Cell of interest centered in the field. MGG-stained. Bone marrow aspirate smear: 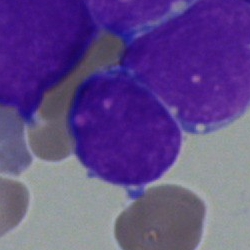
This is a blast.